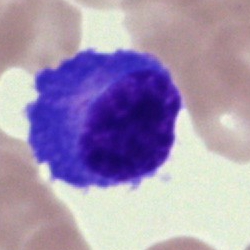Q: What cell is this?
A: Plasmacyte.